Bone marrow smear.
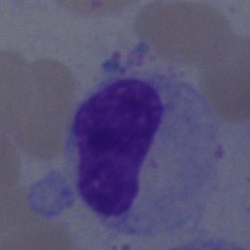

The classification is band-form neutrophil.